Field centered on one cell. Bone marrow smear. Brightfield, 40× oil-immersion objective — 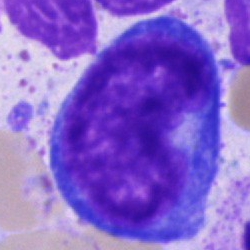
Morphological class = proerythroblast.